Bone marrow aspirate smear:
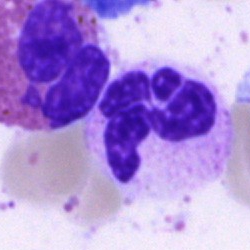Specimen: bone marrow smear.
Cell type: segmented neutrophil.
Lineage: myeloid.